Bone marrow smear
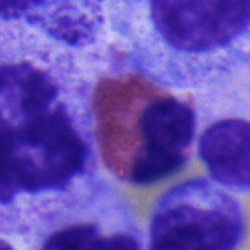

Showing an eosinophil.